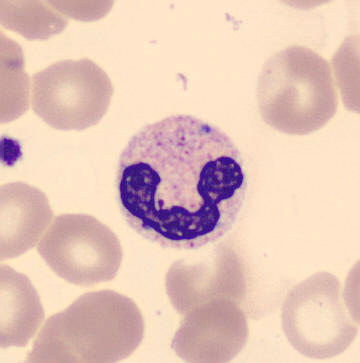
360×363 px; CellaVision DM96 digital cell image; peripheral blood smear. Morphology → polymorphonuclear neutrophil.